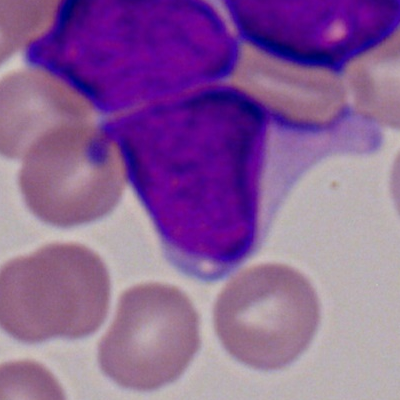Showing a myeloid blast.